May-Grünwald-Giemsa stain · bone marrow aspirate smear · single-cell crop: 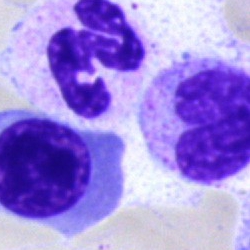

The classification is polymorphonuclear neutrophil.